Peripheral blood smear. 400×400:
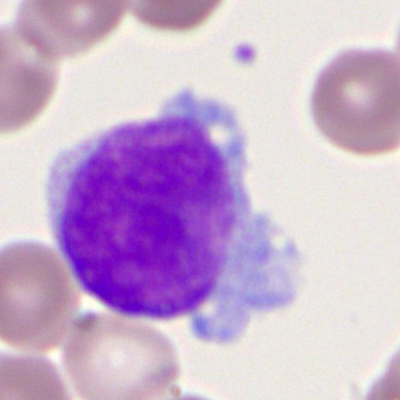 The cell is myeloid blast.